Peripheral blood smear.
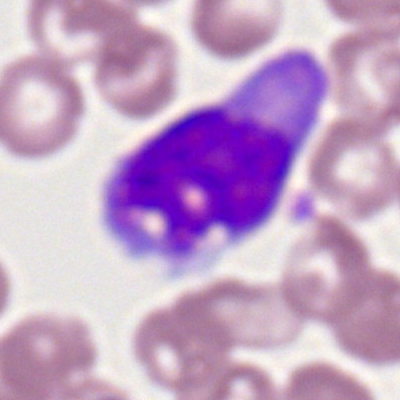
Impression — monocyte.